Bone marrow aspirate smear: 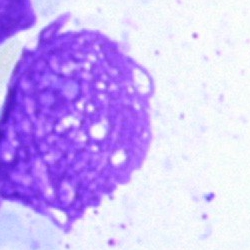

Morphology consistent with an artefact.